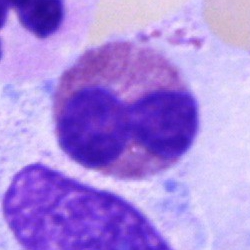
Q: What type of cell is this?
A: Eosinophil.